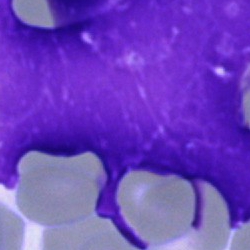 Impression — artifact.